Bone marrow aspirate smear; single-cell crop
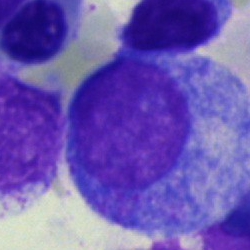
Cell type — promyelocyte.